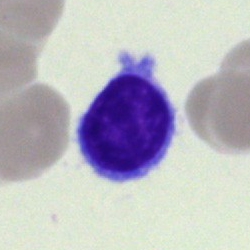

Impression — lymphocyte.